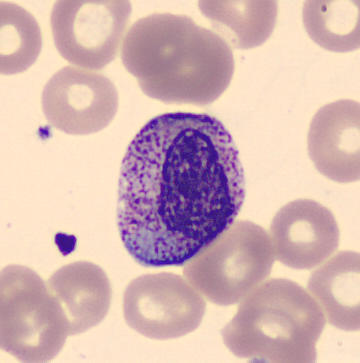 Peripheral blood film, cell at the center — metamyelocyte.